Bone marrow smear. May-Grünwald-Giemsa/Pappenheim stain.
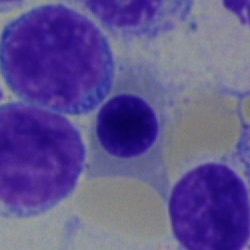
{"cell_type": "nucleated red cell", "lineage": "erythroid"}